Bone marrow aspirate smear
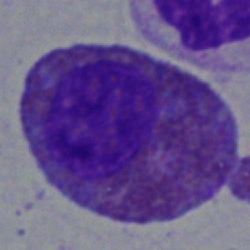 {"cell_type": "eosinophilic granulocyte", "lineage": "myeloid"}